Bone marrow aspirate smear:
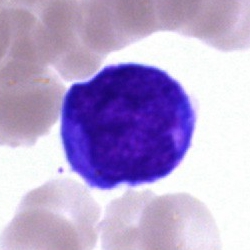Cell type = lymphocyte.